Field centered on one cell. 250×250 px. Bone marrow smear.
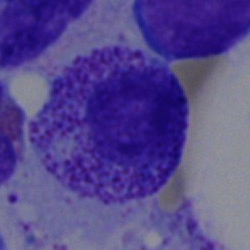
Q: What type of cell is this?
A: This is a myelocyte.